Bone marrow smear. Brightfield, 40× oil-immersion objective: 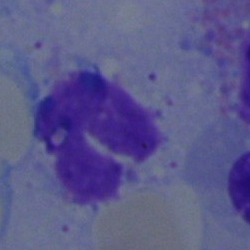Q: What type of cell is this?
A: It is a neutrophil (segmented).